Peripheral blood film · cell of interest centered in the field
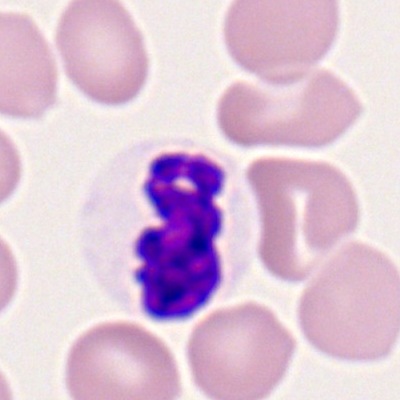 Classification — polymorphonuclear neutrophil.